Bone marrow aspirate smear. 250×250 px
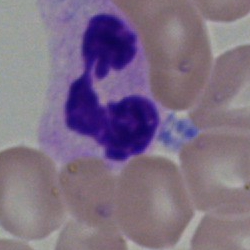 This is a neutrophil (segmented).